Bone marrow smear; image size 250×250:
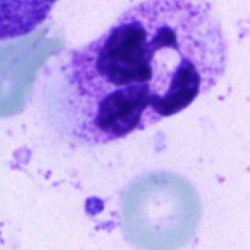

{"cell_type": "segmented neutrophil", "lineage": "myeloid"}